250 by 250 pixels · brightfield, 40× oil-immersion objective · bone marrow smear.
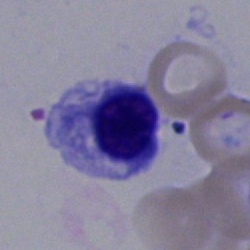
Morphology → erythroblast.